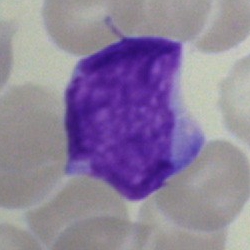

{"cell_type": "blast"}